Bone marrow aspirate smear; single-cell crop
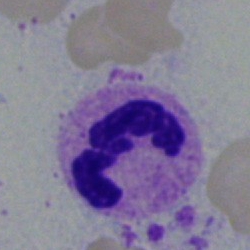 Specimen: bone marrow smear.
Cell type: polymorphonuclear neutrophil.